Bone marrow aspirate smear.
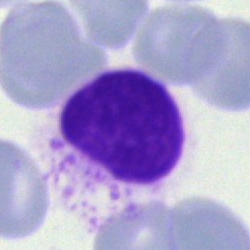

The cell is artefact.